Bone marrow smear: 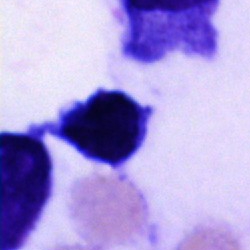 Q: Which cell type is shown here?
A: It is an unidentifiable cell.